Single-cell crop · bone marrow smear.
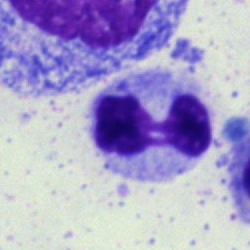 Specimen: bone marrow smear.
Cell type: neutrophil (segmented).